Bone marrow aspirate smear
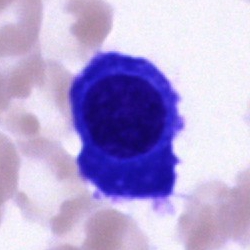 This is a plasma cell.